Peripheral blood film; brightfield, 100× oil-immersion objective:
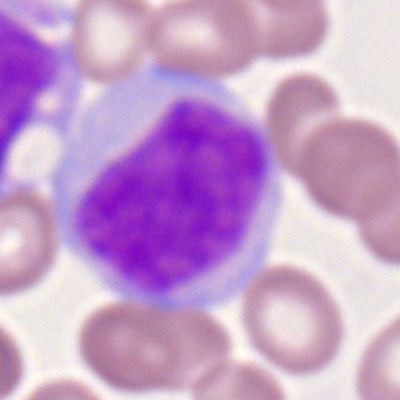
Cell at the center identified as a monocyte.